Peripheral blood film. Image size 400×400 — 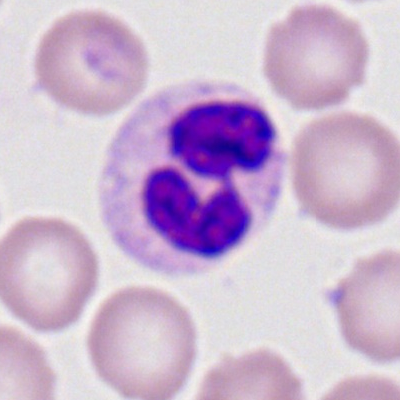

Cell = segmented neutrophil.